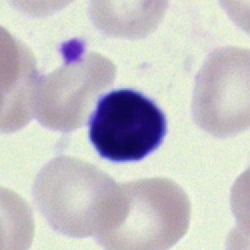{"cell_type": "lymphocyte", "lineage": "lymphoid"}